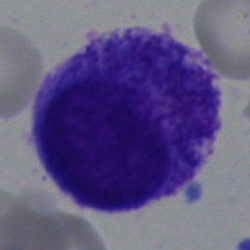The classification is blast cell.